Bone marrow smear:
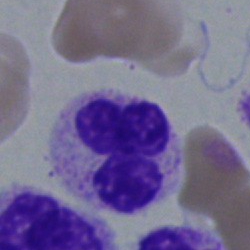

Cell: segmented neutrophil.